Bone marrow smear.
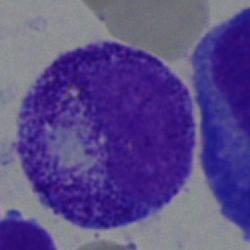 Q: What cell is this?
A: A myelocyte.